Romanowsky-type stain; single-cell crop; peripheral blood film — 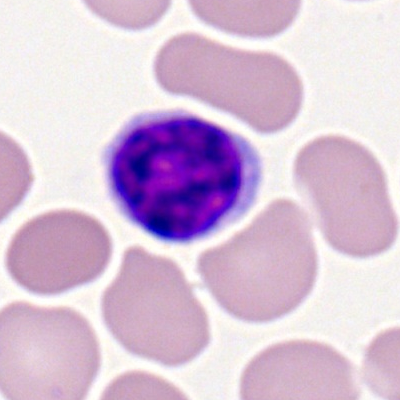
Cell at the center identified as a lymphocyte.